Cropped around one cell. Pappenheim-stained. Bone marrow aspirate smear.
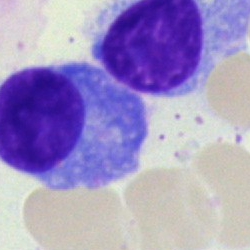{"cell_type": "plasmacyte"}